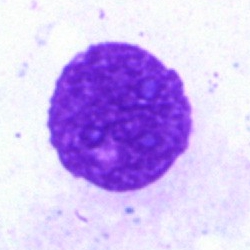 Specimen: bone marrow smear.
Classification: artefact.